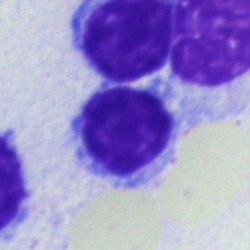 The morphological class is lymphocyte.